40× objective, oil immersion · Pappenheim-stained · bone marrow smear.
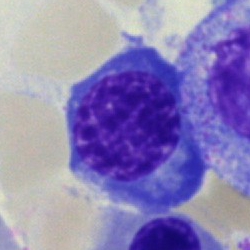 Cell type = normoblast.